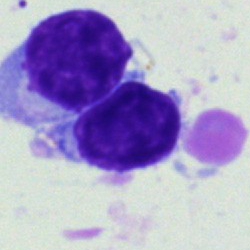
Q: What type of cell is this?
A: A lymphocyte.